May-Grünwald-Giemsa/Pappenheim stain · brightfield, 40× oil-immersion objective · bone marrow aspirate smear
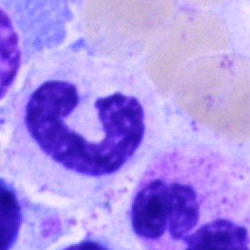
This is a neutrophil (band).